250×250 px · bone marrow smear · cropped around one cell.
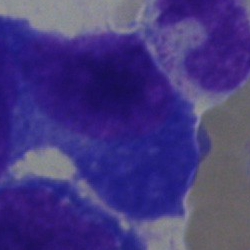
This is a plasma cell.